Bone marrow smear:
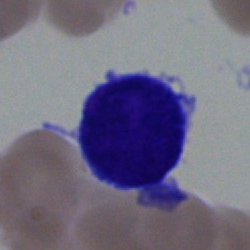
This is a blast cell.